Bone marrow aspirate smear. May-Grünwald-Giemsa stain: 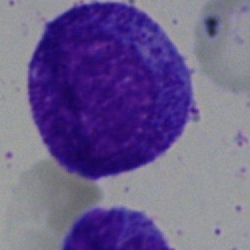 {"cell_type": "promyelocyte", "lineage": "myeloid"}